Bone marrow aspirate smear: 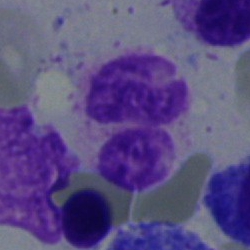
Morphological class: neutrophil (segmented).